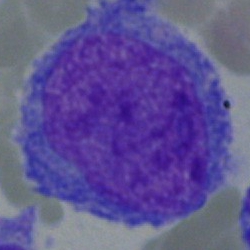
The cell shown is a blast.